250 by 250 pixels · bone marrow smear: 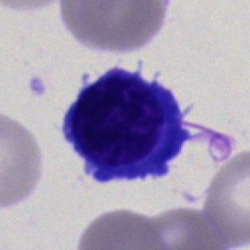

Showing a nucleated red blood cell.